Bone marrow aspirate smear
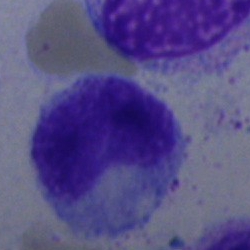
Morphology — metamyelocyte.